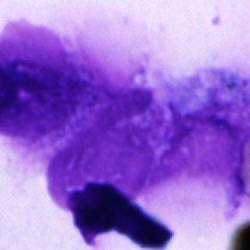 An artifact.